Bone marrow smear — 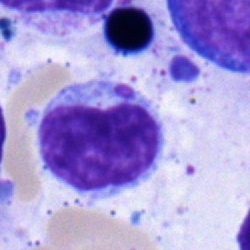Morphology → lymphocyte.